Bone marrow smear. Cropped around one cell.
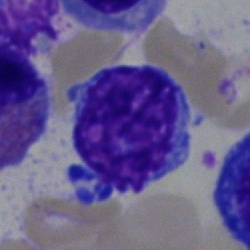
Impression — lymphocyte.